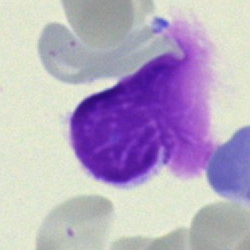

Morphology → artefact.